Cell of interest centered in the field · bone marrow aspirate smear · May-Grünwald-Giemsa stain
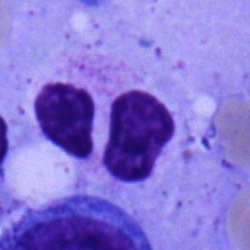

Impression — neutrophil (segmented).